Bone marrow smear:
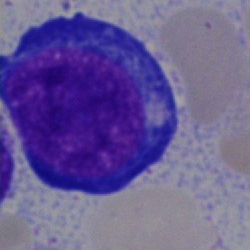

Specimen: bone marrow smear.
Cell type: proerythroblast.
Lineage: erythroid.